Bone marrow smear; cell of interest centered in the field:
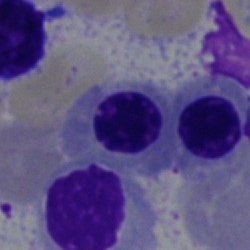

Specimen: bone marrow smear.
Classification: nucleated red cell.
Lineage: erythroid.